Bone marrow smear · field centered on one cell · May-Grünwald-Giemsa/Pappenheim stain: 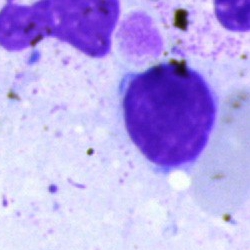

Q: Identify the cell.
A: This is a lymphocyte.